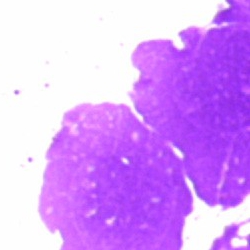
Cell: artefact.